Bone marrow aspirate smear · cell of interest centered in the field
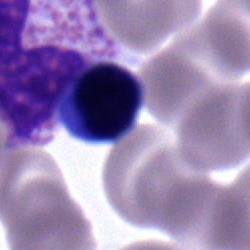
Cell at the center identified as a lymphocyte.